Bone marrow aspirate smear
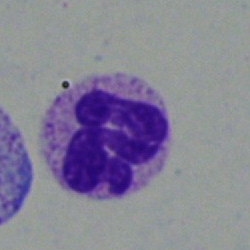

This is a segmented neutrophil.